Pappenheim-stained; bone marrow smear; 250 by 250 pixels.
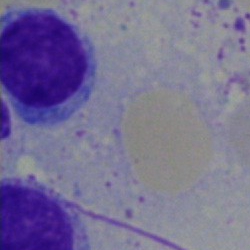Morphological class = lymphocyte.